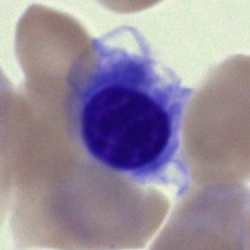

Classification = nucleated red cell.